Bone marrow smear: 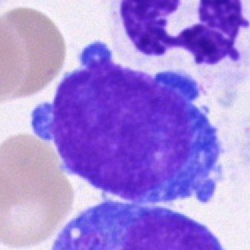Specimen: bone marrow smear.
Morphological class: blast.